250 by 250 pixels; bone marrow smear — 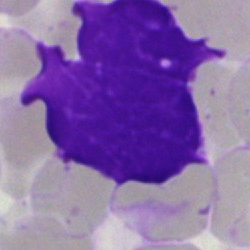
Cell = artefact.